Bone marrow aspirate smear: 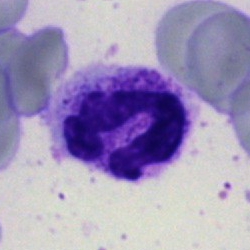

Cell at the center identified as a segmented neutrophil.